250×250. Bone marrow aspirate smear
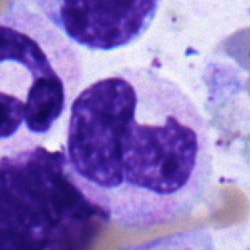 Specimen: bone marrow smear.
Cell type: neutrophil (band).
Lineage: myeloid.